40× oil immersion. Bone marrow smear. May-Grünwald-Giemsa stain:
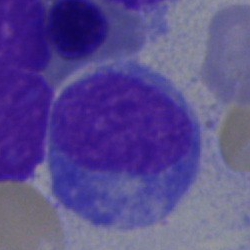 Q: Which cell type is shown here?
A: This is a monocyte.